Bone marrow aspirate smear; brightfield, 40× oil-immersion objective.
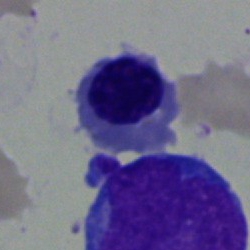 Cell type: nucleated red cell.